Bone marrow aspirate smear
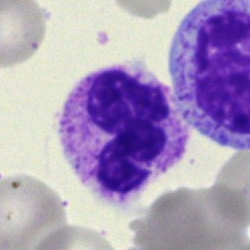Specimen: bone marrow smear.
Cell: segmented neutrophil.